Peripheral blood film · cell of interest centered in the field
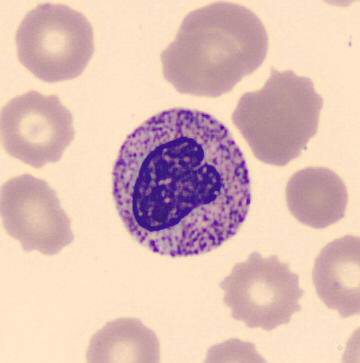

Morphology consistent with a metamyelocyte.